Peripheral blood film
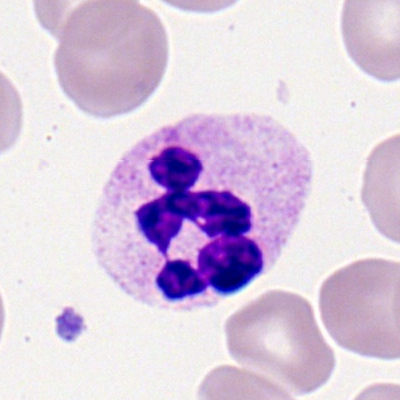

The classification is polymorphonuclear neutrophil.